Bone marrow smear. 40× objective, oil immersion: 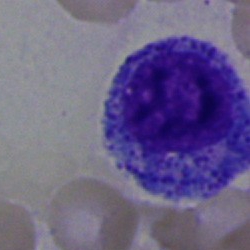 Cell — progranulocyte.